Bone marrow aspirate smear
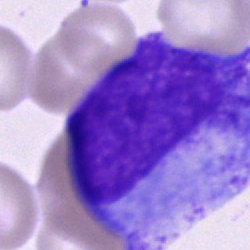

The morphological class is progranulocyte.